Bone marrow smear · brightfield microscopy, 40× oil immersion:
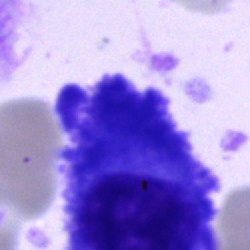

Plasmacyte.